Bone marrow aspirate smear. Cell of interest centered in the field. Image size 250×250: 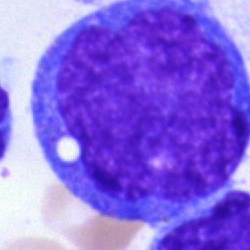Cell = blast.